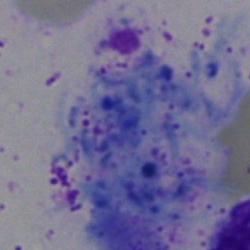

Specimen: bone marrow aspirate smear.
Cell: artefact.